40× objective, oil immersion. Bone marrow smear.
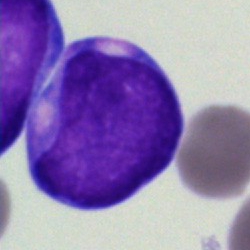Morphology → blast cell.